Bone marrow aspirate smear: 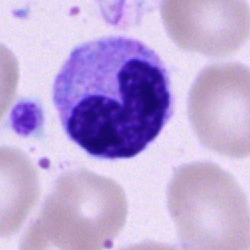Neutrophil (band).